Bone marrow smear; 250 by 250 pixels: 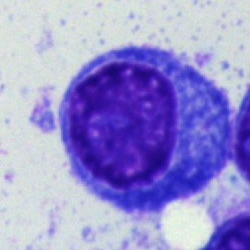

Morphology consistent with a plasma cell.